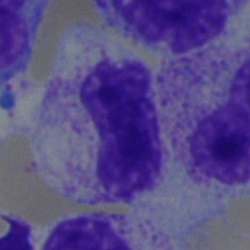
Specimen: bone marrow smear.
Cell: metamyelocyte.